40× objective, oil immersion; bone marrow aspirate smear; cell of interest centered in the field — 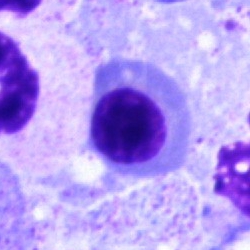The classification is nucleated red cell.